40× oil immersion · bone marrow smear: 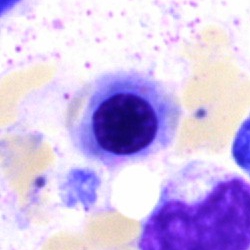 Morphology consistent with a nucleated red cell.